Bone marrow aspirate smear: 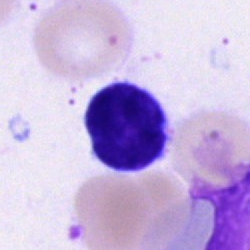This is a lymphocyte.